250×250. Bone marrow aspirate smear. 40× objective, oil immersion:
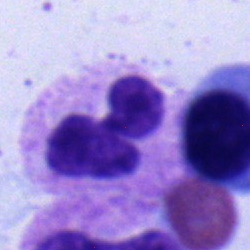

Q: Identify the cell.
A: This is a nucleated red blood cell.